Bone marrow aspirate smear — 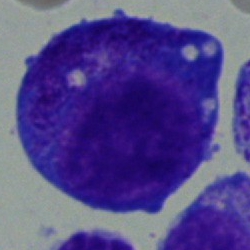
A promyelocyte.